Bone marrow aspirate smear · field centered on one cell.
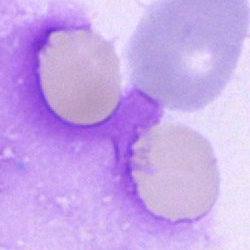 Q: What is shown here?
A: An artefact.